Bone marrow aspirate smear:
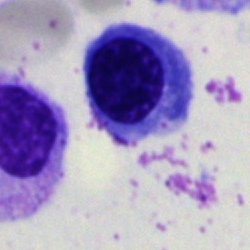
This is a nucleated red cell.